250×250 px. Bone marrow smear. Brightfield microscopy, 40× oil immersion
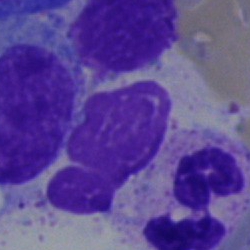

Showing an artefact.